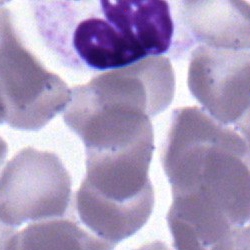Cell = segmented neutrophil.